Bone marrow smear
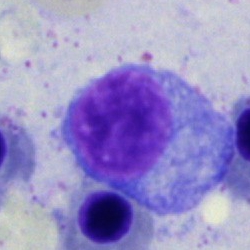

Impression — plasma cell.